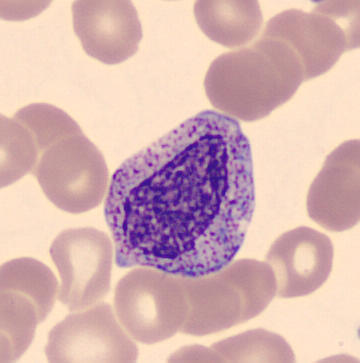 Morphology consistent with a myelocyte.